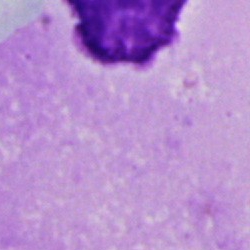An artefact.